Bone marrow aspirate smear
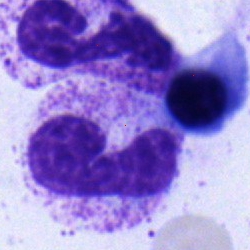 Classification = neutrophil (band).